Bone marrow smear:
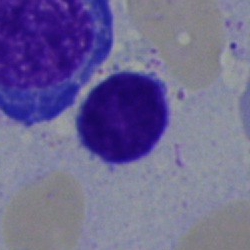

The classification is lymphocyte.